Bone marrow aspirate smear · field centered on one cell · 40× oil immersion:
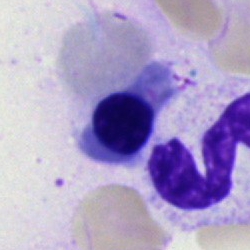Nucleated red cell.